Bone marrow aspirate smear — 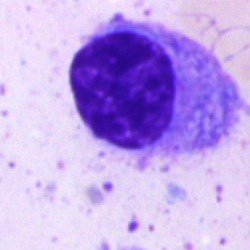 Showing a plasmacyte.